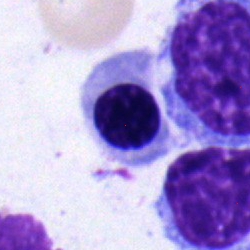Specimen: bone marrow aspirate smear.
Classification: nucleated red cell.